Bone marrow aspirate smear: 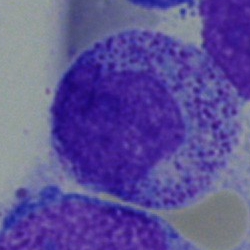 This is a myelocyte.